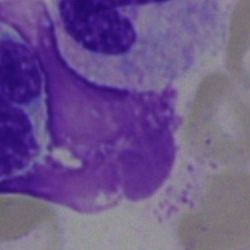
Specimen: bone marrow aspirate smear.
Morphological class: artifact.